Bone marrow aspirate smear: 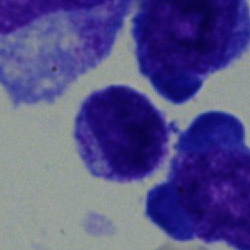

Q: What cell is this?
A: It is a lymphocyte.